Cropped around one cell · bone marrow smear.
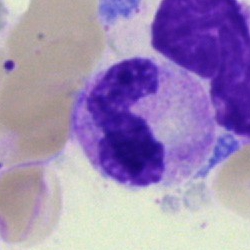
A polymorphonuclear neutrophil.